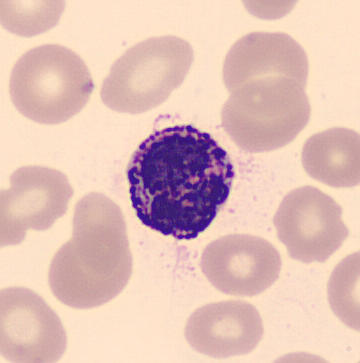

{"cell_type": "basophilic granulocyte"}